Bone marrow smear — 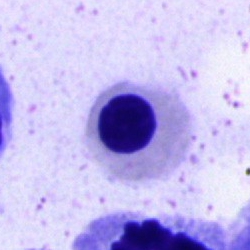

{"cell_type": "nucleated red cell"}